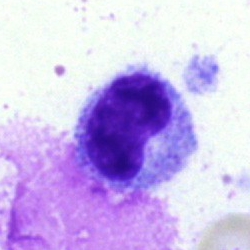

Q: What type of cell is this?
A: A metamyelocyte.